40× oil immersion. Bone marrow aspirate smear.
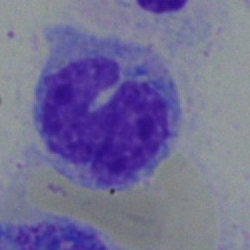 Specimen: bone marrow smear.
Cell type: monocyte.
Lineage: myeloid.